Pappenheim-stained; bone marrow aspirate smear.
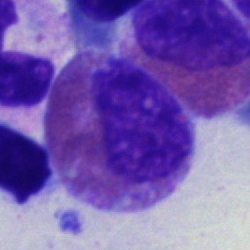
Morphological class — eosinophilic granulocyte.